MGG-stained · 250 by 250 pixels · bone marrow aspirate smear:
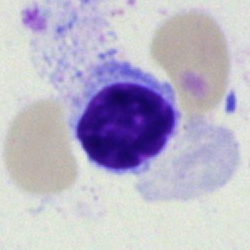 Cell at the center identified as a lymphocyte.